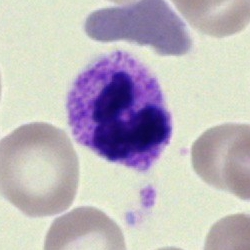

Q: Which cell type is shown here?
A: A polymorphonuclear neutrophil.